Bone marrow aspirate smear:
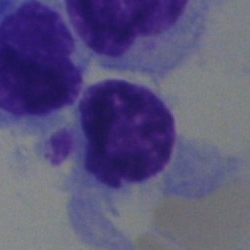

This is a lymphocyte.